Bone marrow smear; cropped around one cell — 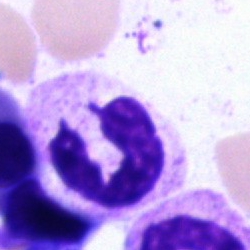Cell type: neutrophil (segmented).